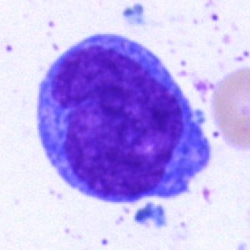
Cell — monocyte.